MGG-stained · bone marrow smear: 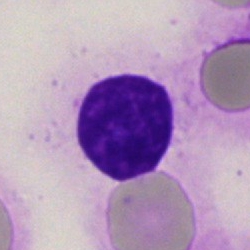

This is an artefact.